May-Grünwald-Giemsa/Pappenheim stain; bone marrow aspirate smear.
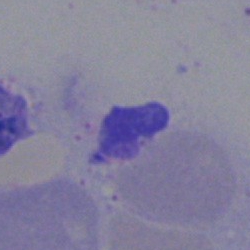 Classification — artifact.